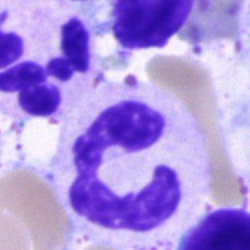The cell shown is a segmented neutrophil.